Bone marrow smear. Brightfield, 40× oil-immersion objective
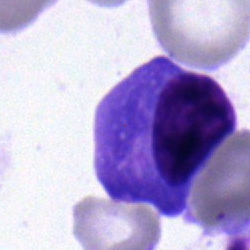
Morphological class = plasmacyte.